Field centered on one cell · bone marrow smear:
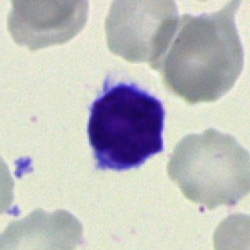

A lymphocyte.